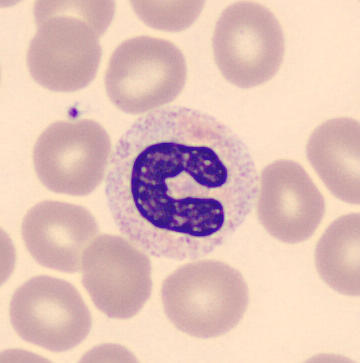Cell type = stab cell.